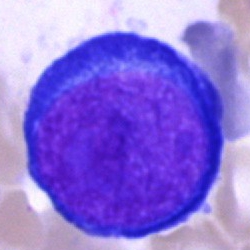
Q: Which cell type is shown here?
A: It is a pronormoblast.